Brightfield, 40× oil-immersion objective; bone marrow aspirate smear; 250 by 250 pixels.
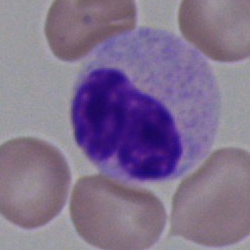 Cell at the center identified as a band neutrophil.